Bone marrow aspirate smear: 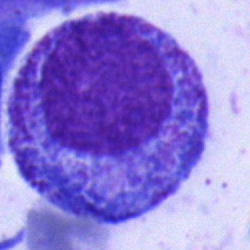 Progranulocyte.